Bone marrow smear: 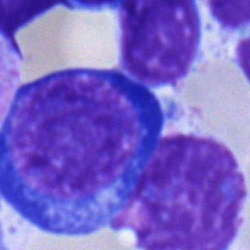
The cell shown is a pronormoblast.